40× oil immersion; bone marrow smear — 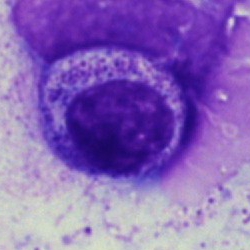
Morphology → myelocyte.